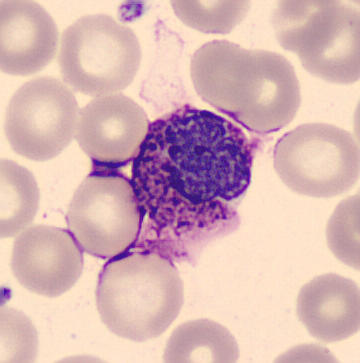 Image: Peripheral blood film. The morphological class is basophil.